Bone marrow aspirate smear:
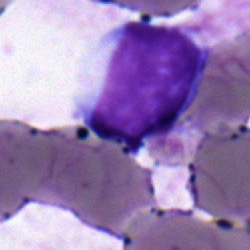

Q: Identify the cell.
A: A lymphocyte.